Bone marrow smear:
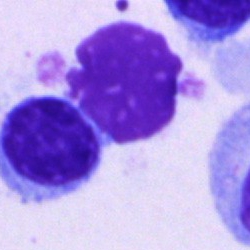Cell at the center identified as a lymphocyte.